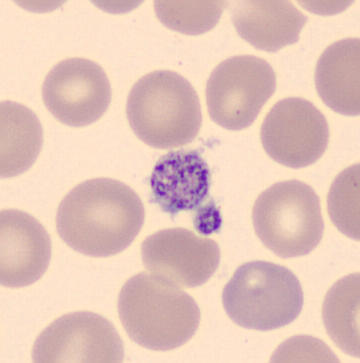Specimen: peripheral blood film.
Classification: platelet.